Field centered on one cell. Bone marrow smear.
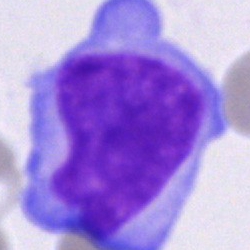

Classification: blast.